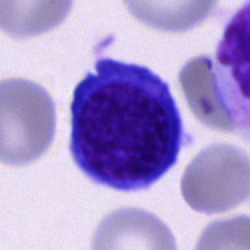

A nucleated red blood cell.